Peripheral blood film.
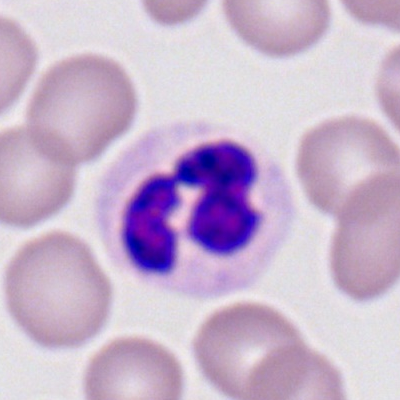 Impression — neutrophil (segmented).